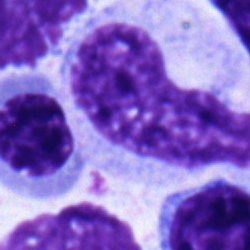

Showing a metamyelocyte.